Bone marrow aspirate smear — 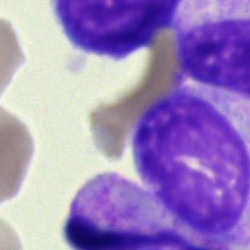
Specimen: bone marrow aspirate smear.
Cell type: neutrophil (band).